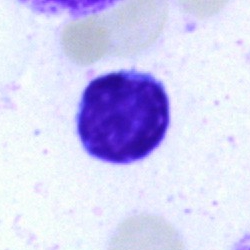
Q: Which cell type is shown here?
A: It is a lymphocyte.